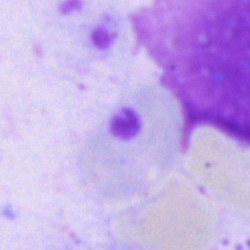

{"cell_type": "artifact"}